Peripheral blood smear:
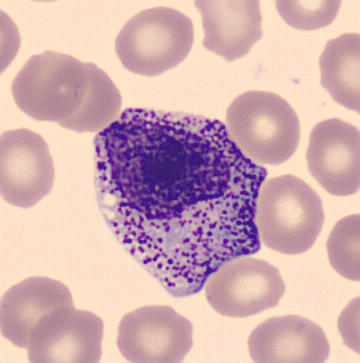 A promyelocyte.